250×250 px · bone marrow smear · cell of interest centered in the field — 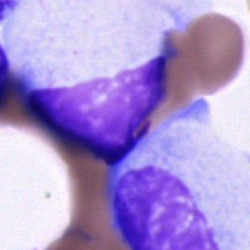
The cell type is unidentifiable cell.